Bone marrow smear; 40× oil immersion; May-Grünwald-Giemsa stain:
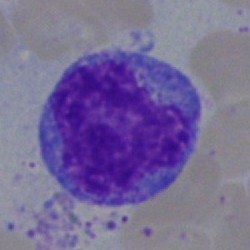
The morphological class is monocyte.